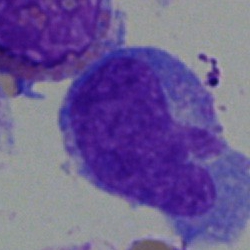
Cell type — blast cell.